Bone marrow aspirate smear:
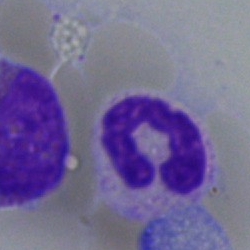

Q: Identify the cell.
A: This is a neutrophil (segmented).